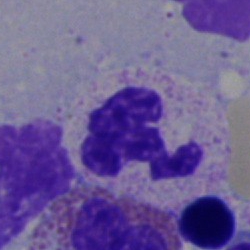 Morphology consistent with a polymorphonuclear neutrophil.